Bone marrow aspirate smear: 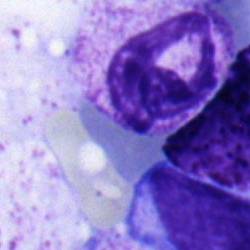Classification: basophil.